Bone marrow aspirate smear
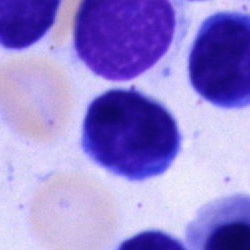 The morphological class is lymphocyte.